Bone marrow aspirate smear: 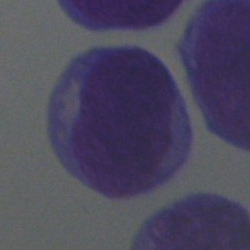

Q: What type of cell is this?
A: Blast.